Bone marrow aspirate smear · single-cell crop · brightfield microscopy, 40× oil immersion.
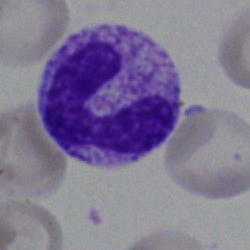
This is a neutrophil (segmented).